Bone marrow aspirate smear. Single-cell crop — 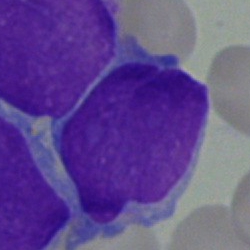
Specimen: bone marrow aspirate smear.
Morphological class: blast cell.